40× oil immersion. 250×250. Bone marrow aspirate smear
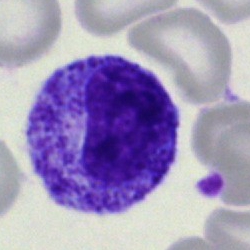
Specimen: bone marrow smear.
Morphological class: myelocyte.
Lineage: myeloid.